Bone marrow smear
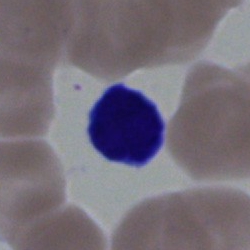
Specimen: bone marrow smear.
Classification: lymphocyte.
Lineage: lymphoid.